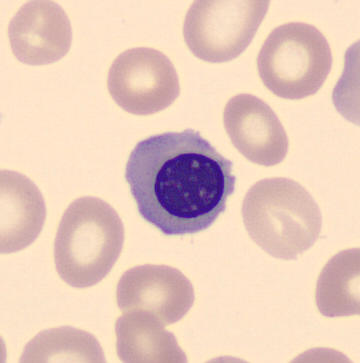
Morphological class: nucleated red blood cell. Preparation: Peripheral blood film · cropped around one cell.